Bone marrow smear.
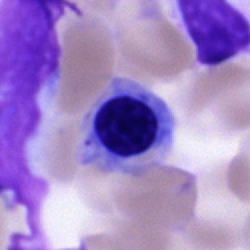
Morphology — normoblast.